250×250 px; field centered on one cell; bone marrow smear:
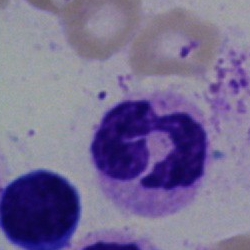Cell at the center identified as a segmented neutrophil.